Bone marrow aspirate smear · cropped around one cell: 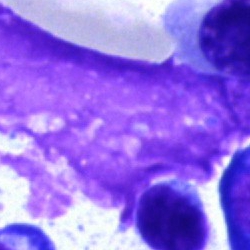The morphological class is artefact.